Single-cell crop; bone marrow smear.
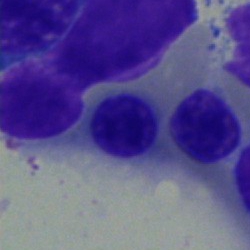

This is an erythroblast.